Bone marrow smear — 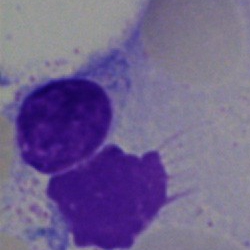

Morphology → lymphocyte.